Bone marrow smear; 40× oil immersion
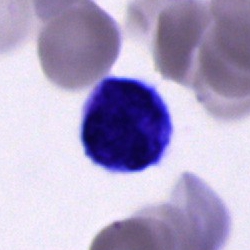 This is a lymphocyte.